Bone marrow aspirate smear:
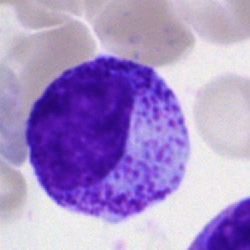 Specimen: bone marrow aspirate smear.
Classification: myelocyte.
Lineage: myeloid.